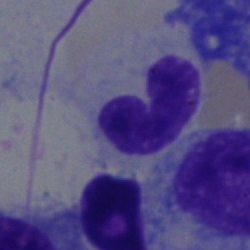

Specimen: bone marrow smear.
Cell: band neutrophil.